Bone marrow smear: 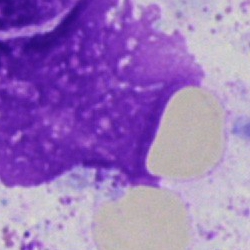Q: What is shown here?
A: Artefact.